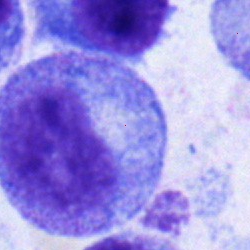
Promyelocyte.